Peripheral blood film. Field centered on one cell:
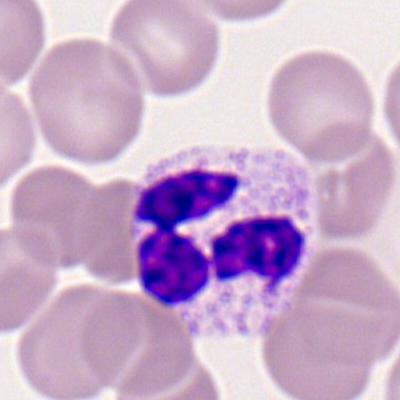The cell type is segmented neutrophil.